250×250 · bone marrow aspirate smear · cell of interest centered in the field — 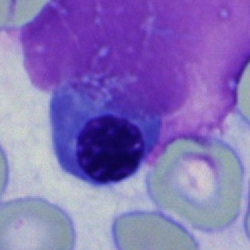

Morphology → normoblast.